Image size 250×250; bone marrow smear: 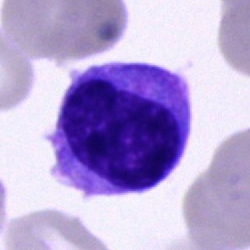Morphology consistent with a monocyte.